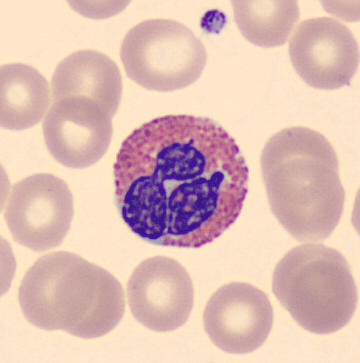 The morphological class is eosinophilic granulocyte. Peripheral blood smear.